Brightfield microscopy, 40× oil immersion; single-cell crop; bone marrow aspirate smear: 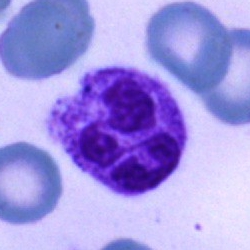

This is a segmented neutrophil.